250×250 · bone marrow smear
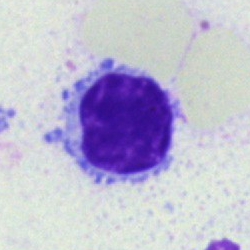 Lymphocyte.